Bone marrow aspirate smear.
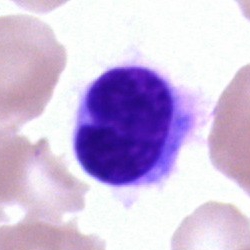Showing a hairy cell.